Bone marrow aspirate smear. Single-cell crop
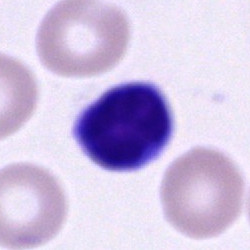Morphology → lymphocyte.